Bone marrow smear.
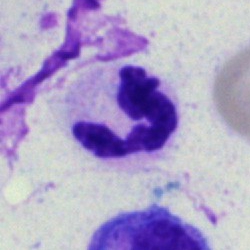Q: Which cell type is shown here?
A: It is a segmented neutrophil.